250×250; MGG-stained; bone marrow aspirate smear
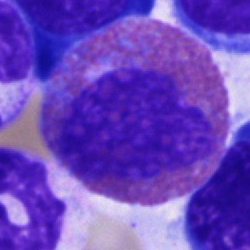Cell = eosinophilic granulocyte.